Romanowsky-stained · peripheral blood smear:
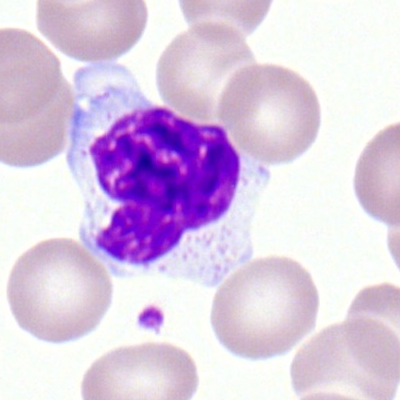
Morphology consistent with a lymphocyte.